Bone marrow aspirate smear; cell of interest centered in the field — 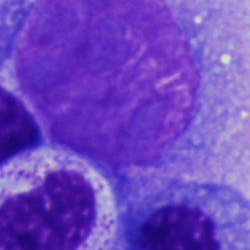

Artefact.